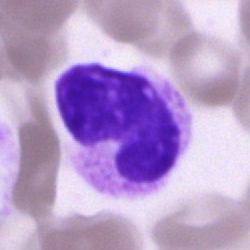

A metamyelocyte.